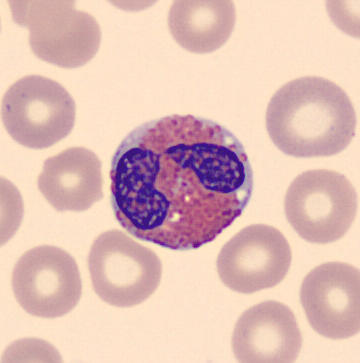Showing an eosinophil. Image: Peripheral blood film.